Image size 250×250; bone marrow smear.
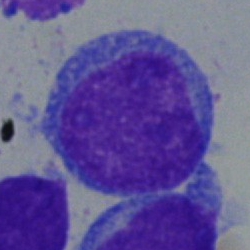Q: What type of cell is this?
A: A blast.